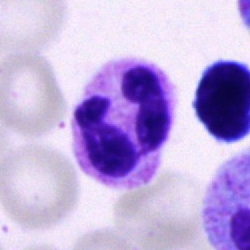

{"cell_type": "neutrophil (segmented)", "lineage": "myeloid"}